Bone marrow aspirate smear — 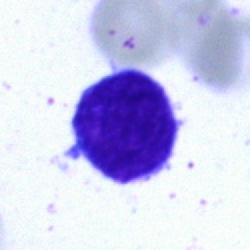 The cell shown is a lymphocyte.